Bone marrow smear. Field centered on one cell:
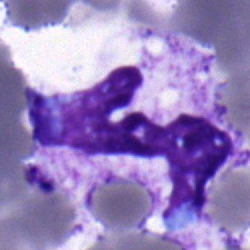 Classification: polymorphonuclear neutrophil.